Bone marrow aspirate smear; MGG-stained — 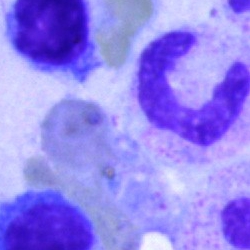

Morphology consistent with a neutrophil (segmented).